Single-cell crop. Bone marrow aspirate smear. 40× objective, oil immersion — 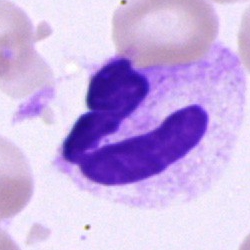 Morphology — segmented neutrophil.